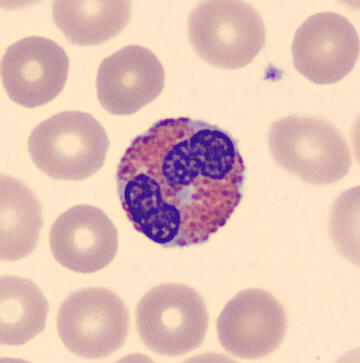

Single-cell crop from a peripheral blood smear: eosinophil.